Pappenheim-stained; bone marrow smear; 40× oil immersion: 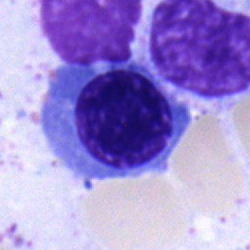 A normoblast.